May-Grünwald-Giemsa stain; bone marrow smear
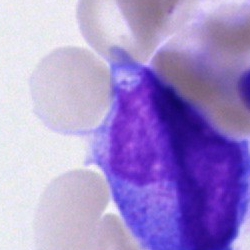Q: What type of cell is this?
A: It is a blast.